Bone marrow smear — 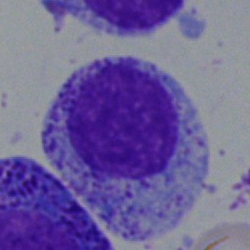

Myelocyte.